Bone marrow aspirate smear:
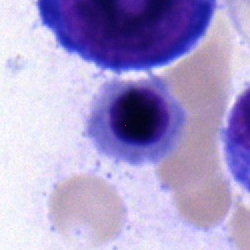 Classification = normoblast.